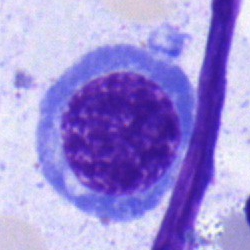
Cell — erythroblast.